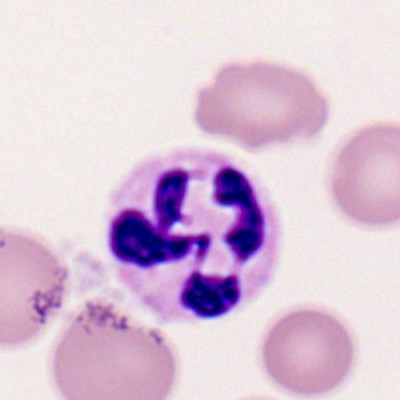

The cell shown is a segmented neutrophil.